Bone marrow smear.
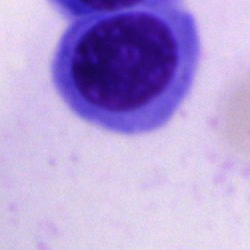Cell at the center identified as a normoblast.